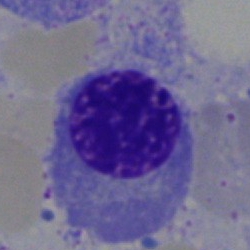

Single-cell crop from a bone marrow smear: normoblast.